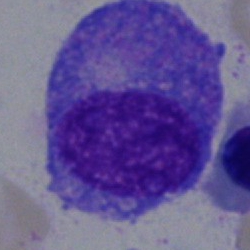Specimen: bone marrow smear.
Morphological class: promyelocyte.